Peripheral blood film
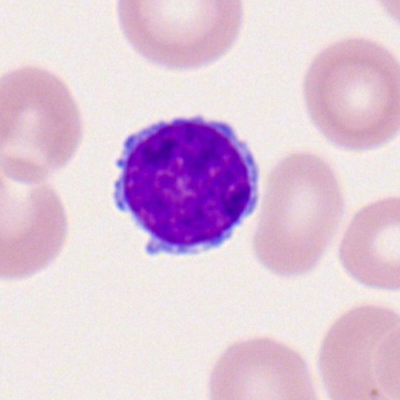
Morphology consistent with a lymphocyte.